Bone marrow smear — 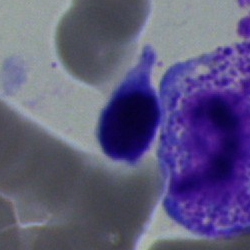 Cell — lymphocyte.